Bone marrow smear · 40× objective, oil immersion: 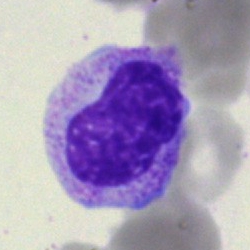Cell type — metamyelocyte.